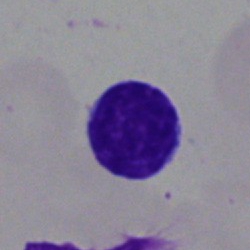 Cell type: lymphocyte.